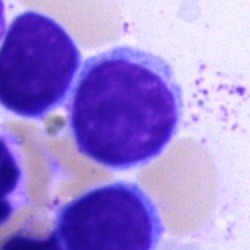
The morphological class is lymphocyte.